Bone marrow smear — 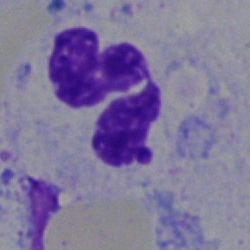 Showing a polymorphonuclear neutrophil.